40× objective, oil immersion · bone marrow smear: 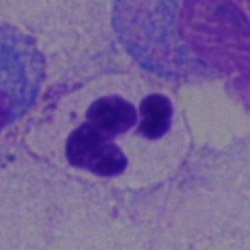 Morphology consistent with a segmented neutrophil.